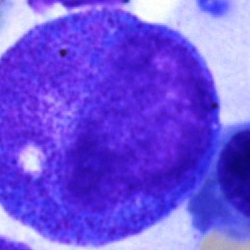Bone marrow smear showing a promyelocyte.